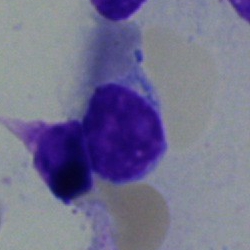Q: What type of cell is this?
A: It is a lymphocyte.